Bone marrow aspirate smear — 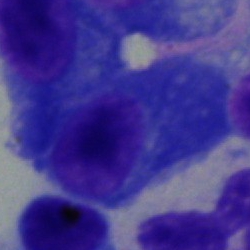
Morphology consistent with a plasma cell.